Peripheral blood smear — 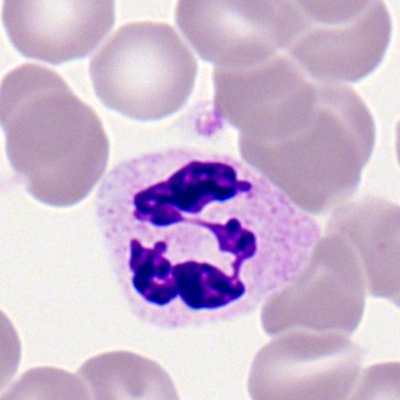

Q: What cell is this?
A: A neutrophil (segmented).